Bone marrow aspirate smear · May-Grünwald-Giemsa stain: 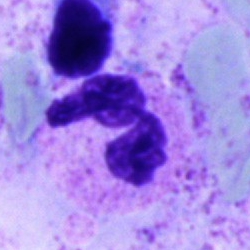

Showing a segmented neutrophil.